Bone marrow aspirate smear · cropped around one cell:
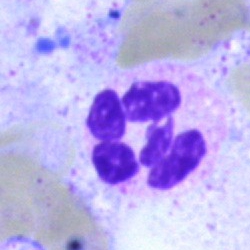 Morphology consistent with a polymorphonuclear neutrophil.